Bone marrow smear · image size 250×250 · single-cell crop — 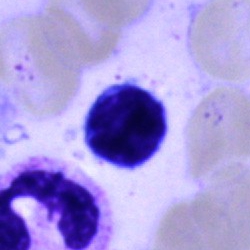 Cell — lymphocyte.